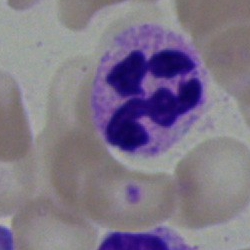 Q: Which cell type is shown here?
A: Segmented neutrophil.